Bone marrow smear.
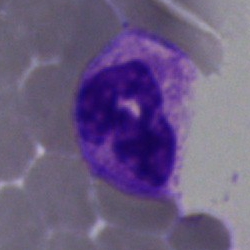

Cell type — segmented neutrophil.